Bone marrow aspirate smear. May-Grünwald-Giemsa stain — 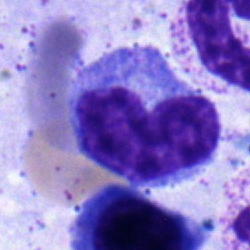The morphological class is monocyte.